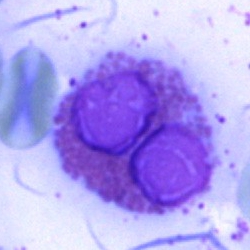
An eosinophilic granulocyte.